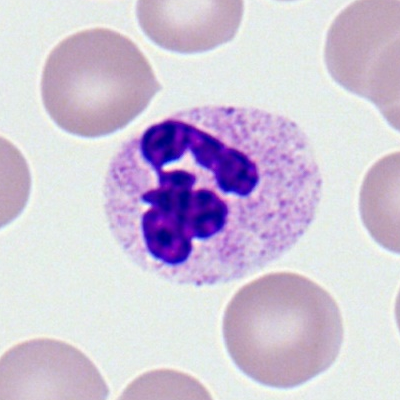Neutrophil (segmented).